May-Grünwald-Giemsa stain · bone marrow smear
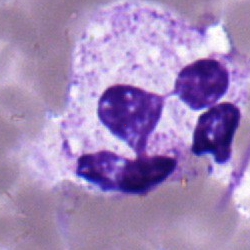 Morphological class = polymorphonuclear neutrophil.